Bone marrow aspirate smear:
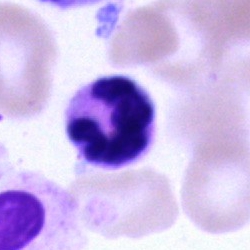 The cell type is polymorphonuclear neutrophil.